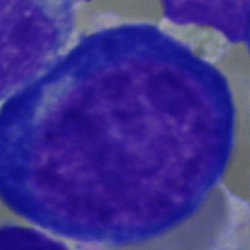

Impression — proerythroblast.